Cropped around one cell; bone marrow smear — 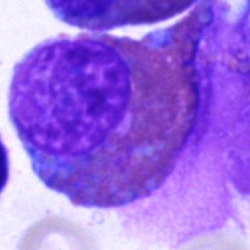Eosinophil.